250×250 px. Bone marrow smear — 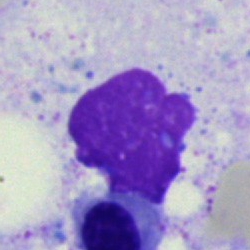
An artifact.